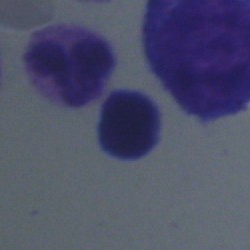
Q: Which cell type is shown here?
A: It is a lymphocyte.